Bone marrow aspirate smear
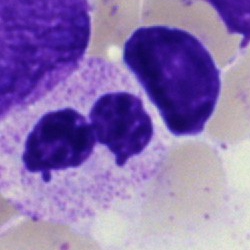 The classification is neutrophil (segmented).